Bone marrow aspirate smear; May-Grünwald-Giemsa stain — 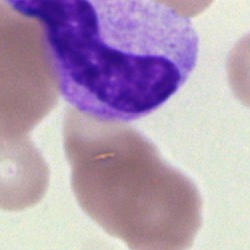 This is a band-form neutrophil.